May-Grünwald-Giemsa/Pappenheim stain · bone marrow aspirate smear
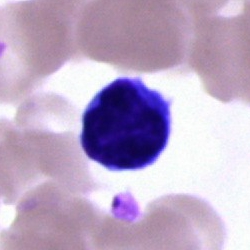

This is a lymphocyte.